Bone marrow smear
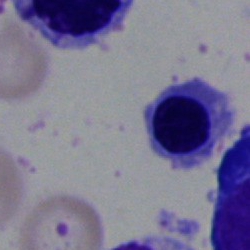

Q: What cell is this?
A: Normoblast.